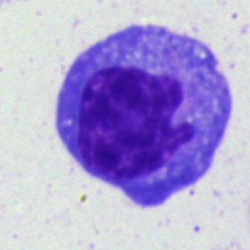

Q: Which cell type is shown here?
A: A plasma cell.